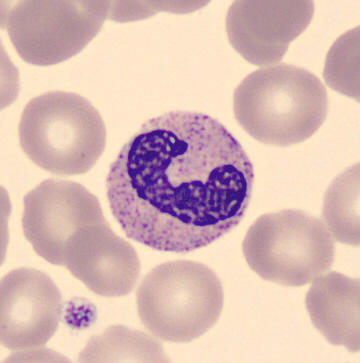Q: Which cell type is shown here?
A: Neutrophil (band).